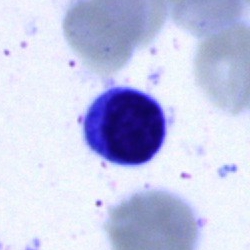 A lymphocyte on a bone marrow smear.